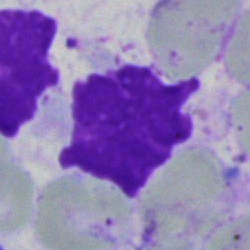 Morphological class: artifact.